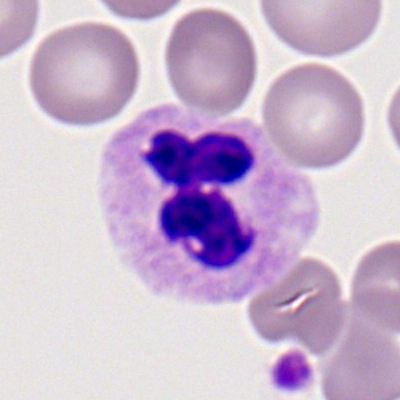 Q: What type of cell is this?
A: It is a polymorphonuclear neutrophil.